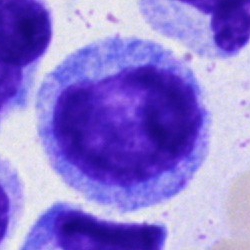 Morphological class — progranulocyte.